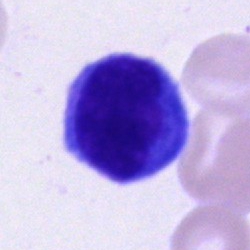

Specimen: bone marrow smear.
Cell type: monocyte.
Lineage: myeloid.